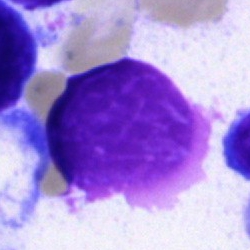Artefact.